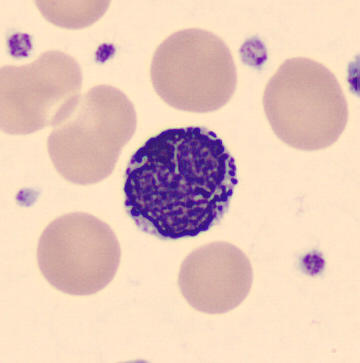 Peripheral blood smear.
Morphology consistent with a basophil.